Cell of interest centered in the field; bone marrow smear: 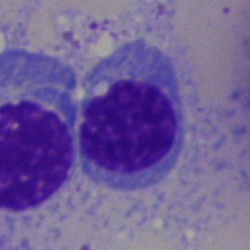{"cell_type": "lymphocyte"}